Brightfield microscopy, 40× oil immersion; 250×250; bone marrow smear — 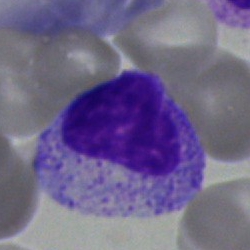This is a myelocyte.